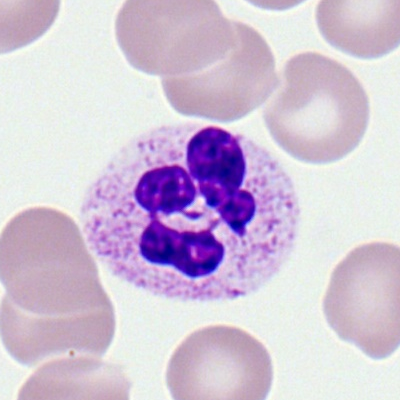
Q: Which cell type is shown here?
A: It is a segmented neutrophil.